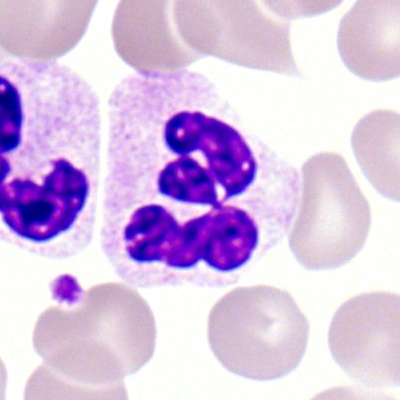 A segmented neutrophil on a peripheral blood smear.